MGG-stained · bone marrow aspirate smear: 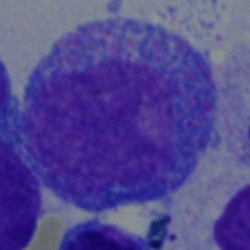Classification — promyelocyte.